Bone marrow smear; cropped around one cell; 40× objective, oil immersion
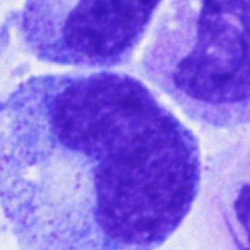

Showing a metamyelocyte.